Bone marrow aspirate smear; brightfield microscopy, 40× oil immersion.
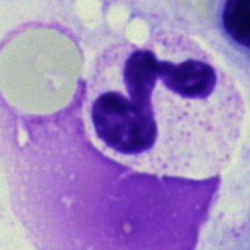Morphological class: segmented neutrophil.